Peripheral blood smear.
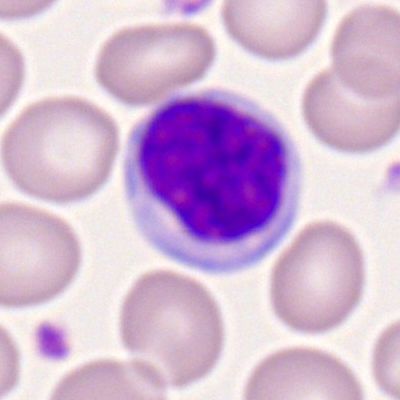
Impression — lymphocyte.